Bone marrow smear
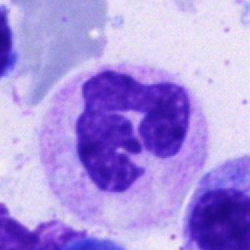
The classification is neutrophil (segmented).